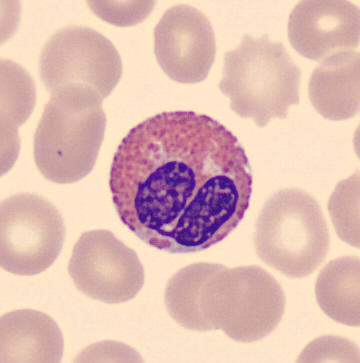
Eosinophil. Peripheral blood smear.